Bone marrow smear; 40× objective, oil immersion
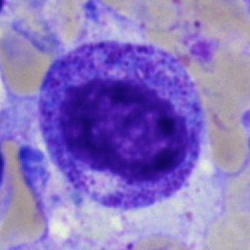 Morphology → promyelocyte.